May-Grünwald-Giemsa/Pappenheim stain · bone marrow smear · single-cell crop
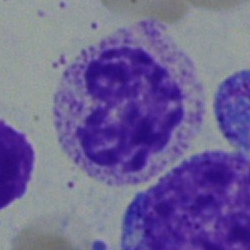The cell shown is a neutrophil (band).